Bone marrow smear: 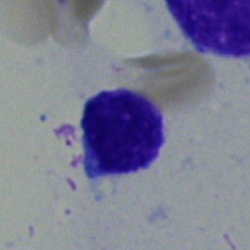 Specimen: bone marrow smear.
Morphological class: lymphocyte.